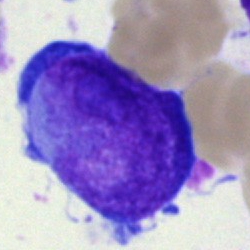Q: What cell is this?
A: This is an immature lymphocyte.